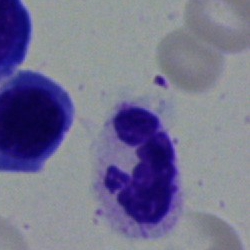 Q: What is the morphological classification of this cell?
A: This is a polymorphonuclear neutrophil.